Bone marrow aspirate smear · MGG-stained: 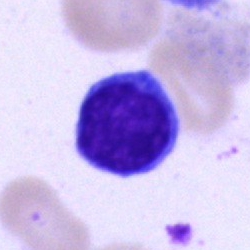Morphological class — lymphocyte.